250×250 · bone marrow aspirate smear:
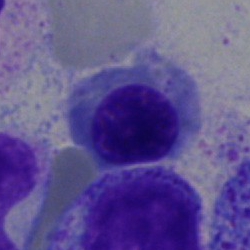 Cell type: erythroblast.